Bone marrow smear — 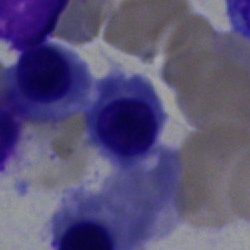

Q: What cell is this?
A: This is a normoblast.